Bone marrow aspirate smear.
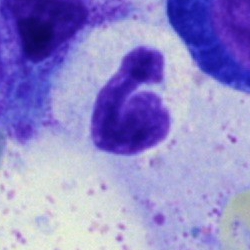
Cell type — segmented neutrophil.